Bone marrow smear · field centered on one cell · 250 by 250 pixels
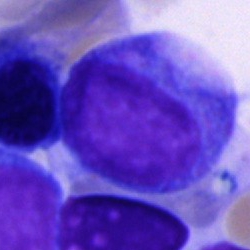Cell = blast.